Bone marrow smear
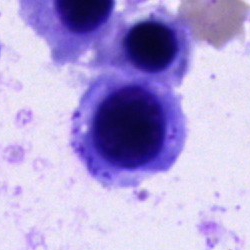

Specimen: bone marrow aspirate smear.
Cell type: nucleated red cell.
Lineage: erythroid.